250×250 px. Bone marrow aspirate smear
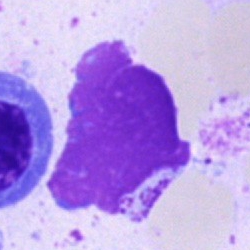An artefact.